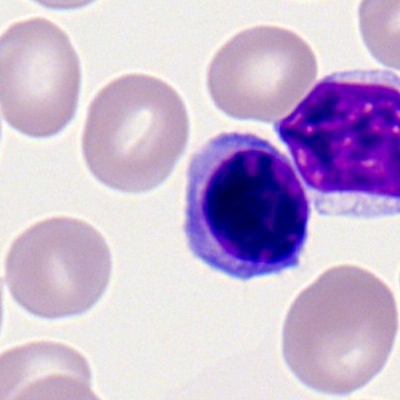 Classification = lymphocyte.